Bone marrow aspirate smear: 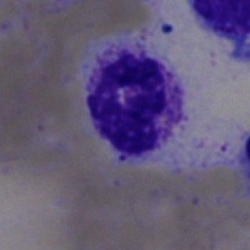 This is a polymorphonuclear neutrophil.